Bone marrow smear.
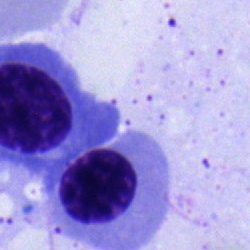
{"cell_type": "erythroblast", "lineage": "erythroid"}